Bone marrow aspirate smear: 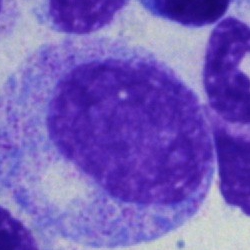
The morphological class is progranulocyte.